Bone marrow aspirate smear · 250×250 px.
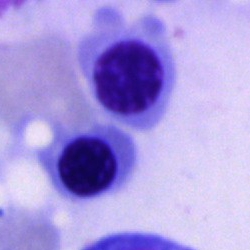Morphology → nucleated red blood cell.